100× oil immersion, 14.14 px/µm; peripheral blood smear.
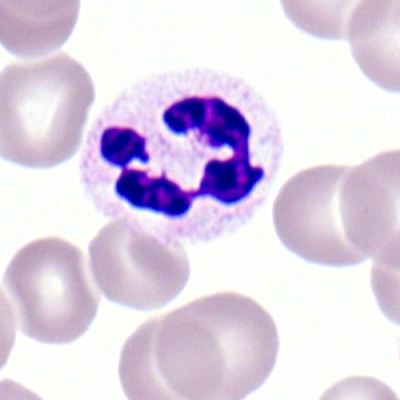

{"cell_type": "neutrophil (segmented)"}